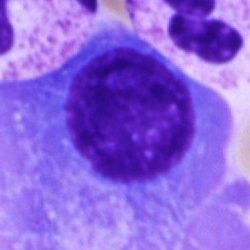Cell type: plasma cell.